40× objective, oil immersion; bone marrow aspirate smear:
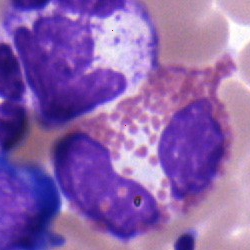

Q: What is the morphological classification of this cell?
A: It is an eosinophil.